Cropped around one cell; bone marrow aspirate smear: 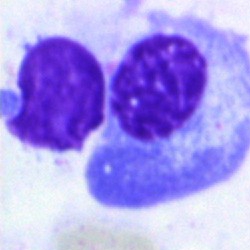Plasma cell.